Single-cell crop; MGG-stained; bone marrow smear.
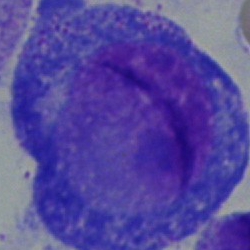 The cell type is promyelocyte.